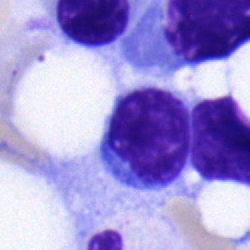

Q: What is the morphological classification of this cell?
A: It is a lymphocyte.